Bone marrow aspirate smear: 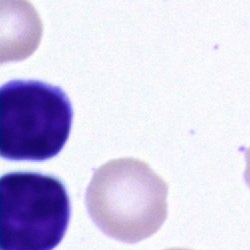

Specimen: bone marrow smear.
Cell type: lymphocyte.